Bone marrow smear:
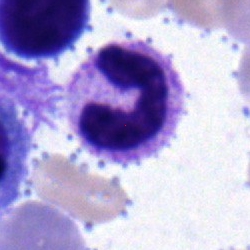
Classification: stab cell.